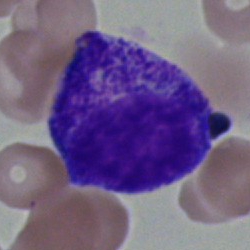 A myelocyte on a bone marrow smear.